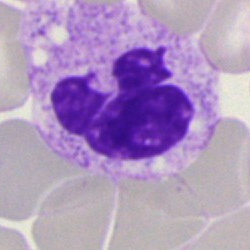

This is a polymorphonuclear neutrophil.